Bone marrow smear. 40× oil immersion. Image size 250×250 — 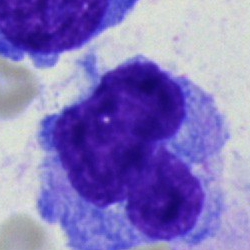
Specimen: bone marrow aspirate smear.
Cell: monocyte.
Lineage: myeloid.